250×250. Bone marrow smear — 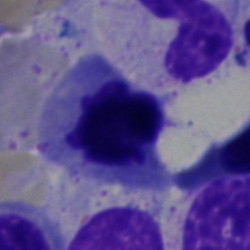A nucleated red blood cell.